Bone marrow aspirate smear; cell of interest centered in the field.
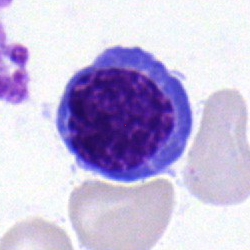
Nucleated red cell.